Peripheral blood smear — 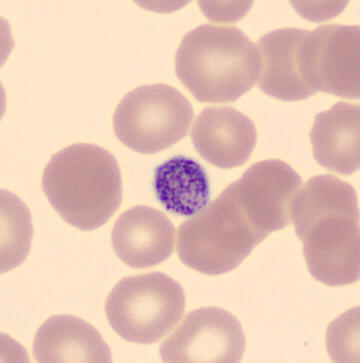 Identified as a platelet.